Bone marrow aspirate smear — 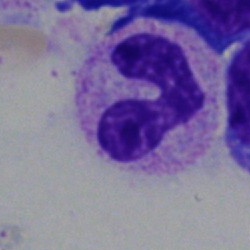
This is a segmented neutrophil.